Pappenheim-stained; bone marrow smear; 40× oil immersion: 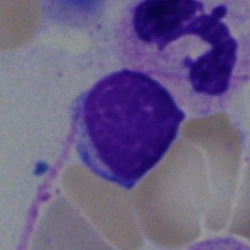 Classification = lymphocyte.